Bone marrow smear:
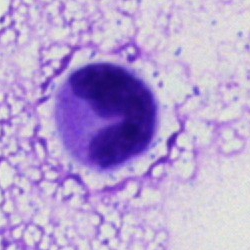The cell shown is a polymorphonuclear neutrophil.